Bone marrow smear:
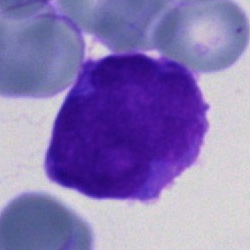Specimen: bone marrow smear.
Cell: blast.